Bone marrow aspirate smear.
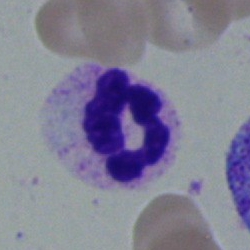The cell is neutrophil (segmented).